Single-cell crop; bone marrow smear; 250×250 px: 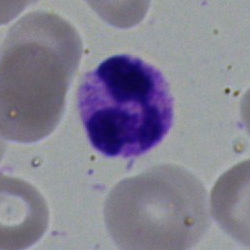 Q: Identify the cell.
A: This is a neutrophil (segmented).